Bone marrow aspirate smear · 40× oil immersion · field centered on one cell:
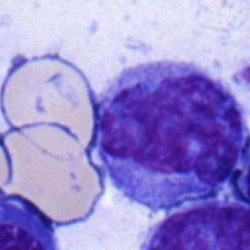The cell shown is a monocyte.